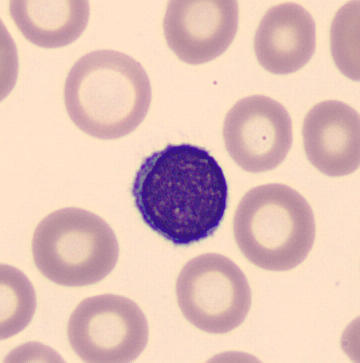 Q: What type of cell is this?
A: This is a lymphocyte.